40× oil immersion. Bone marrow aspirate smear: 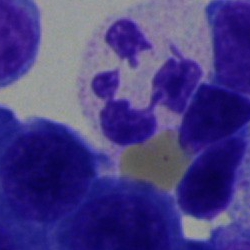

Polymorphonuclear neutrophil.